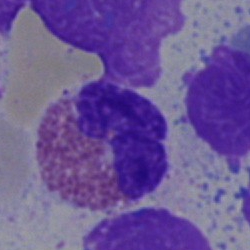 Cell: eosinophilic granulocyte.